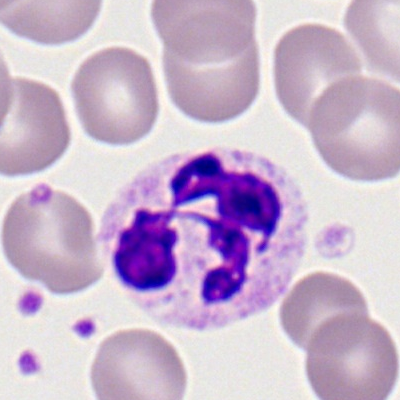 The cell shown is a segmented neutrophil.